Bone marrow smear — 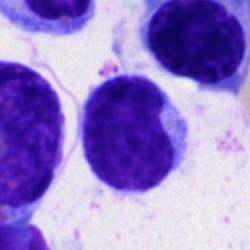
Morphological class = lymphocyte.